Field centered on one cell; peripheral blood smear.
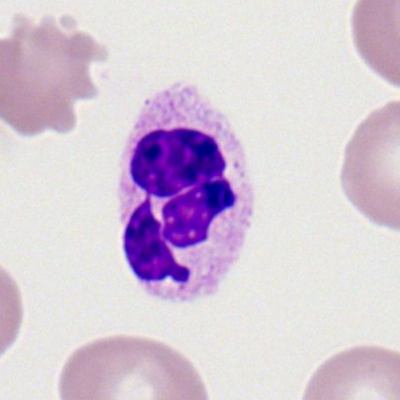

This is a polymorphonuclear neutrophil.